Romanowsky-type stain; 400×400; peripheral blood smear — 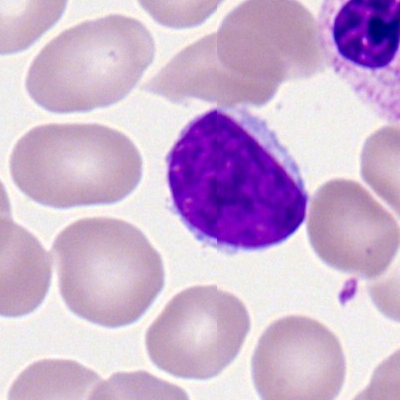Morphology consistent with a lymphocyte.